MGG-stained; 40× oil immersion; bone marrow aspirate smear — 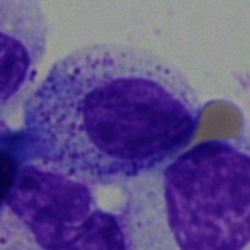

This is a myelocyte.